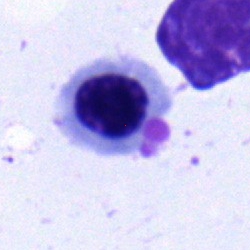 Morphological class — nucleated red blood cell.